Bone marrow aspirate smear.
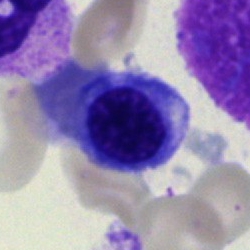
Cell type = nucleated red blood cell.